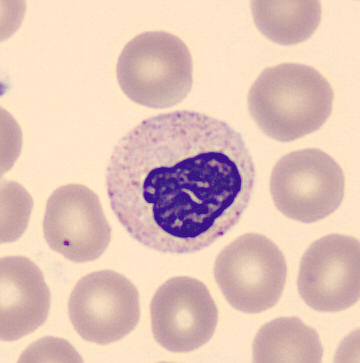Image size 360×363. Cell of interest centered in the field. Peripheral blood smear. Identified as a neutrophil (band).